Bone marrow aspirate smear.
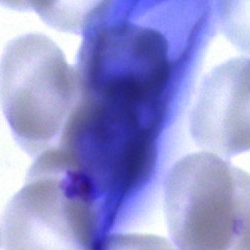
Classification — artefact.